Bone marrow aspirate smear.
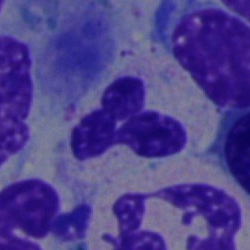

Q: Identify the cell.
A: A neutrophil (segmented).